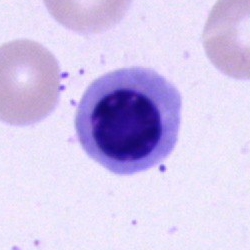
Single-cell crop from a bone marrow smear: normoblast.